40× objective, oil immersion · bone marrow aspirate smear.
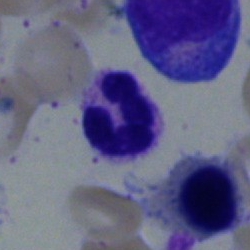

This is a segmented neutrophil.